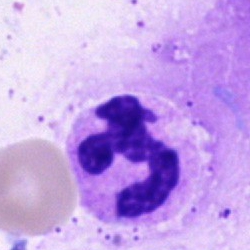
{"cell_type": "polymorphonuclear neutrophil", "lineage": "myeloid"}